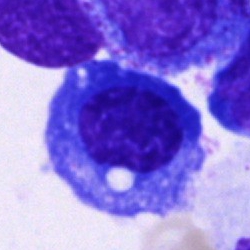 Plasma cell.